May-Grünwald-Giemsa stain · bone marrow smear · cropped around one cell: 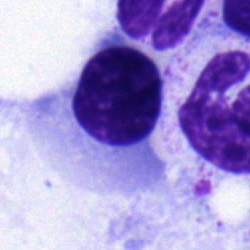

Morphology — nucleated red cell.